Image size 250×250. Bone marrow aspirate smear.
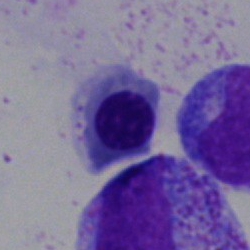

Q: What is shown here?
A: It is a nucleated red blood cell.